May-Grünwald-Giemsa stain. Bone marrow aspirate smear
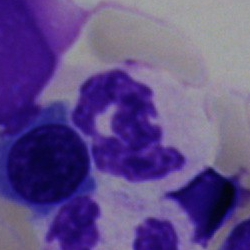Classification: neutrophil (segmented).